Bone marrow aspirate smear:
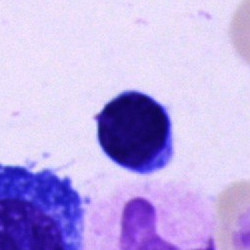Lymphocyte.